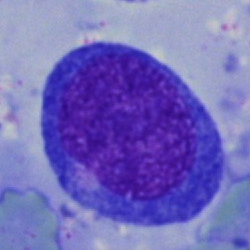This is a nucleated red cell.